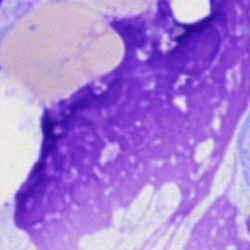
{"cell_type": "artefact"}